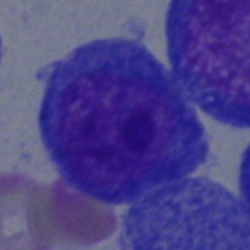

Morphology consistent with a blast.